250×250 px; bone marrow aspirate smear; brightfield microscopy, 40× oil immersion
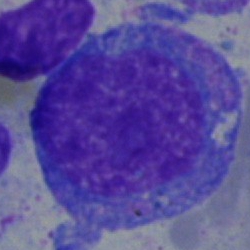
The cell shown is a promyelocyte.